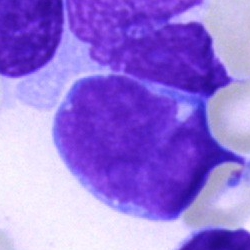 Cell: blast.